Image size 250×250; bone marrow smear: 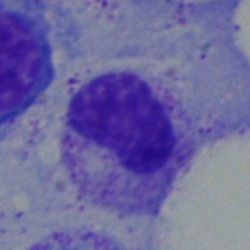

Q: Identify the cell.
A: A metamyelocyte.